Bone marrow smear: 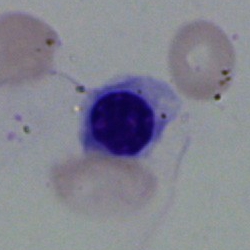

Erythroblast.